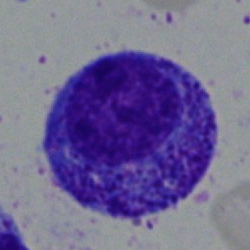Promyelocyte.